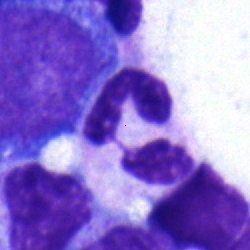 Neutrophil (segmented).